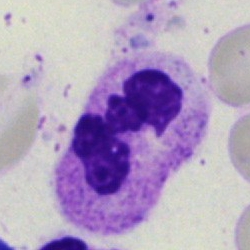

Cell = neutrophil (segmented).